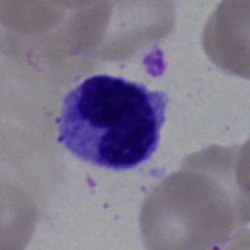

Impression — stab cell.